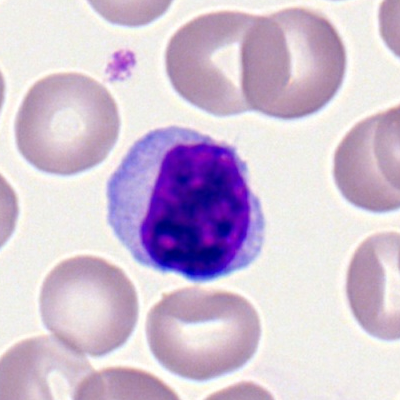 Morphological class = lymphocyte.